Bone marrow aspirate smear: 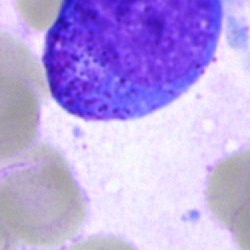
Q: What is shown here?
A: Promyelocyte.